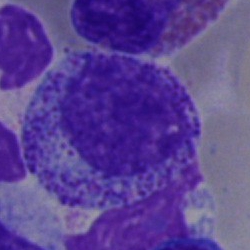
Q: Identify the cell.
A: A myelocyte.